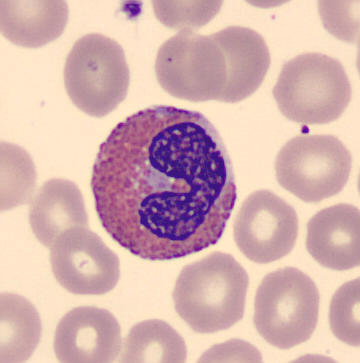Q: What type of cell is this?
A: Eosinophilic granulocyte.

Peripheral blood film.